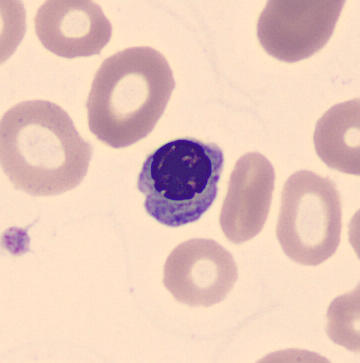 Image: Peripheral blood film · automated cell imaging (CellaVision DM96) · single-cell crop.
Morphology consistent with a nucleated red cell.